Bone marrow smear.
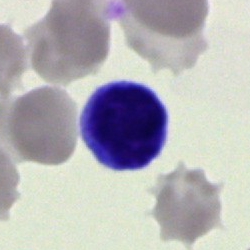
Q: What is shown here?
A: Artefact.